Bone marrow smear — 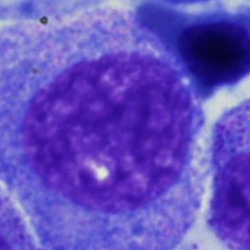

Cell at the center identified as a promyelocyte.